Bone marrow aspirate smear — 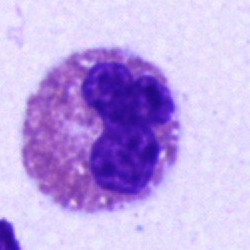
Specimen: bone marrow smear.
Cell type: eosinophil.